Bone marrow smear.
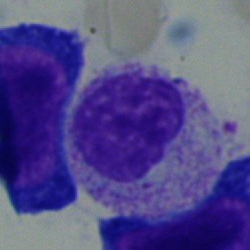 Morphology consistent with a myelocyte.